Bone marrow aspirate smear · MGG-stained — 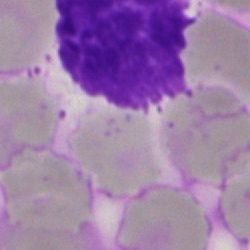

Cell type — artifact.